Pappenheim-stained; 250×250; bone marrow smear — 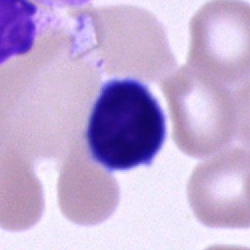

The cell is lymphocyte.